Field centered on one cell; peripheral blood smear:
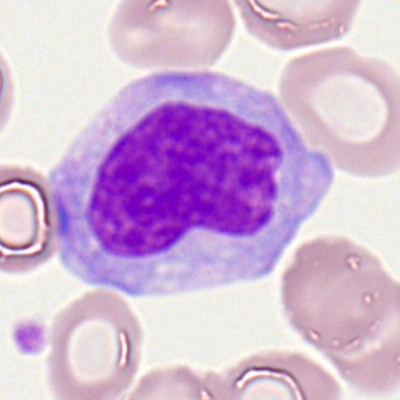 Specimen: peripheral blood film.
Cell type: monocyte.